Bone marrow aspirate smear:
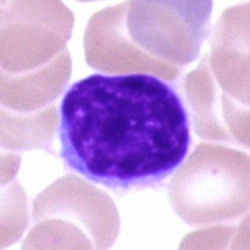 The cell type is lymphocyte.